Image size 250×250 · bone marrow aspirate smear: 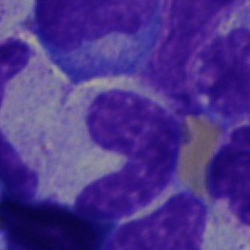 Impression — neutrophil (band).